May-Grünwald-Giemsa stain; 40× objective, oil immersion; bone marrow aspirate smear: 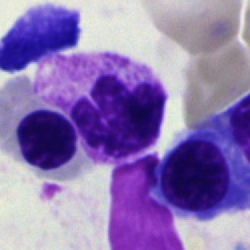Classification — polymorphonuclear neutrophil.